Peripheral blood film · cropped around one cell · brightfield, 100× oil-immersion objective — 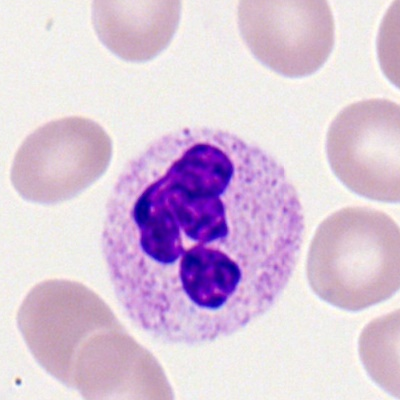 The cell shown is a segmented neutrophil.